Bone marrow aspirate smear
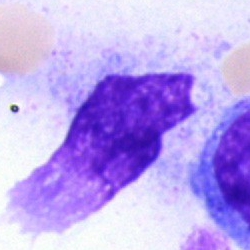 Q: What is shown here?
A: It is an artefact.